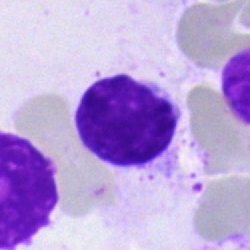

Specimen: bone marrow smear.
Cell type: lymphocyte.
Lineage: lymphoid.